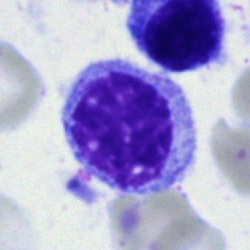 Impression — myelocyte.